Bone marrow smear.
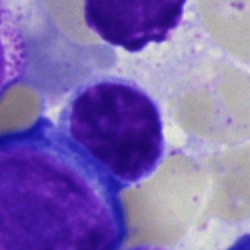 Morphology consistent with a lymphocyte.